Bone marrow aspirate smear
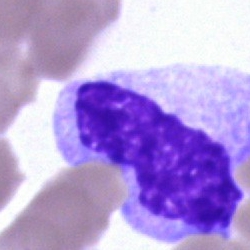Q: What is shown here?
A: It is a monocyte.